Bone marrow aspirate smear; cell of interest centered in the field; MGG-stained:
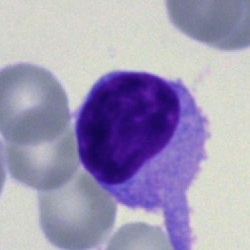
Q: What type of cell is this?
A: Lymphocyte.